Bone marrow smear:
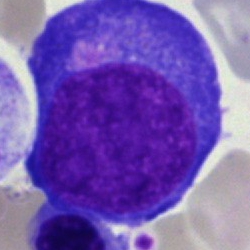 Classification — proerythroblast.